Peripheral blood smear.
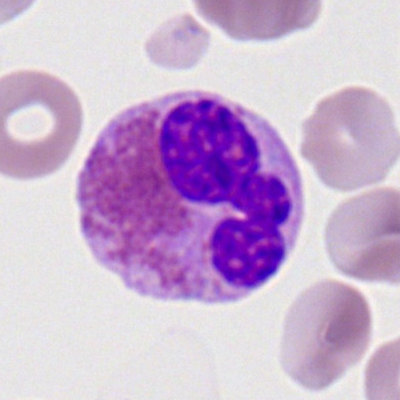 Q: What is shown here?
A: It is an eosinophilic granulocyte.